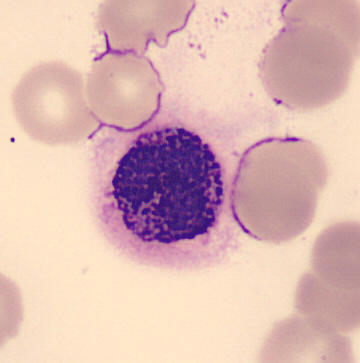Peripheral blood film. Cell type — basophil.